Bone marrow smear
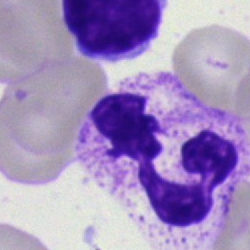Cell at the center identified as a segmented neutrophil.